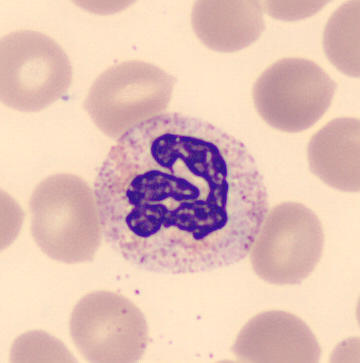May-Grünwald-Giemsa-stained · peripheral blood smear · 360×363 px.
{"cell_type": "neutrophil (segmented)", "lineage": "myeloid"}